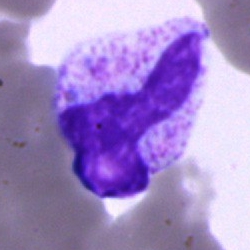The cell type is polymorphonuclear neutrophil.